May-Grünwald-Giemsa/Pappenheim stain; bone marrow aspirate smear: 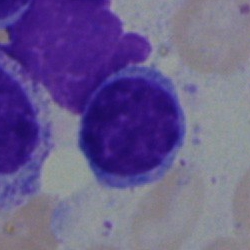Morphological class — lymphocyte.